250 by 250 pixels · bone marrow aspirate smear — 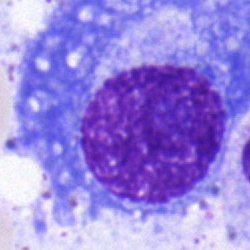 This is a plasmacyte.